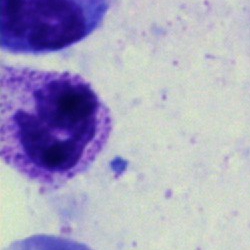
Cell type: segmented neutrophil.